Bone marrow aspirate smear. MGG-stained: 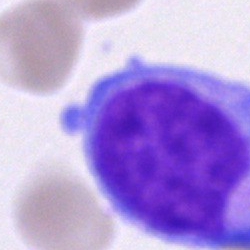
Q: What is shown here?
A: Blast cell.